Bone marrow aspirate smear — 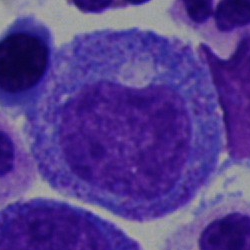 Q: What is the morphological classification of this cell?
A: A promyelocyte.